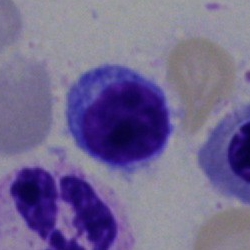
Specimen: bone marrow aspirate smear.
Morphological class: lymphocyte.